Single-cell crop. Bone marrow aspirate smear
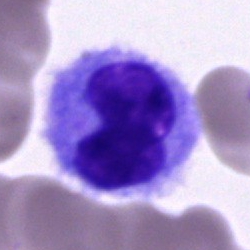

Cell = monocyte.